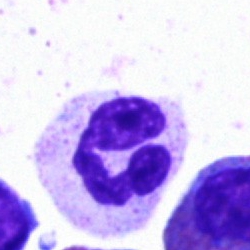

Specimen: bone marrow aspirate smear.
Morphological class: segmented neutrophil.
Lineage: myeloid.